Bone marrow smear — 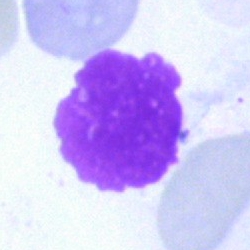 Morphological class = artifact.